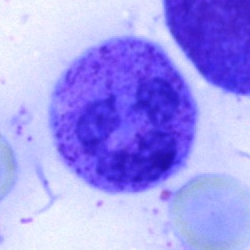
{"cell_type": "segmented neutrophil", "lineage": "myeloid"}